May-Grünwald-Giemsa/Pappenheim stain; bone marrow smear; 40× oil immersion.
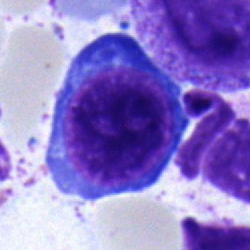{"cell_type": "nucleated red cell", "lineage": "erythroid"}